Bone marrow aspirate smear
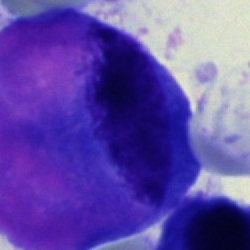 Morphology → artefact.